Bone marrow aspirate smear.
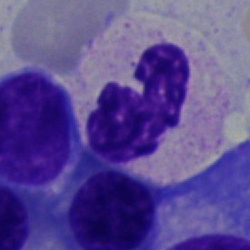This is a neutrophil (segmented).